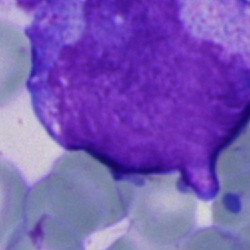
Single-cell crop from a bone marrow smear: blast cell.